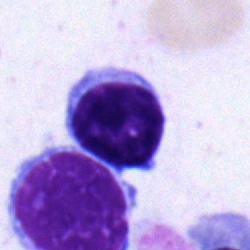A lymphocyte on a bone marrow smear.